Bone marrow smear.
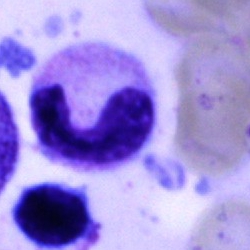 This is a band neutrophil.